Bone marrow smear · 250 by 250 pixels — 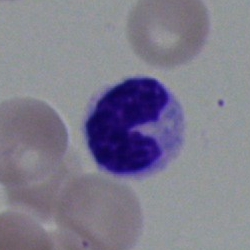 Specimen: bone marrow smear.
Cell type: monocyte.